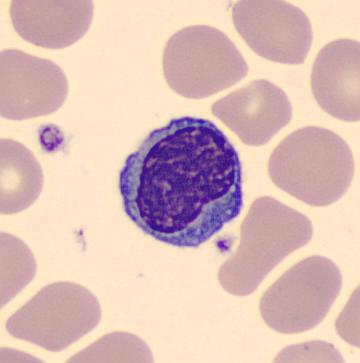

Morphology consistent with a lymphocyte.
Peripheral blood smear.